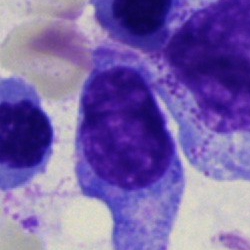Bone marrow smear showing a blast cell.